Bone marrow aspirate smear.
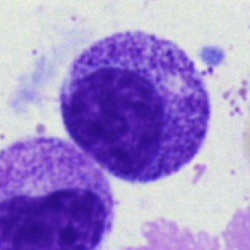Morphological class: myelocyte.